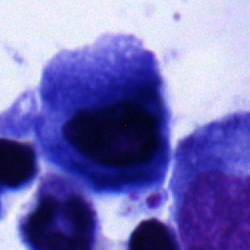 Impression → plasmacyte.